May-Grünwald-Giemsa/Pappenheim stain; bone marrow smear; 40× objective, oil immersion:
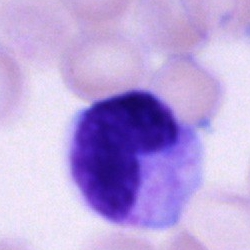Classification — metamyelocyte.